Pappenheim-stained; bone marrow aspirate smear:
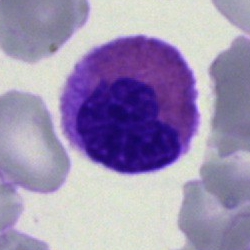

The cell shown is an eosinophilic granulocyte.